Bone marrow smear — 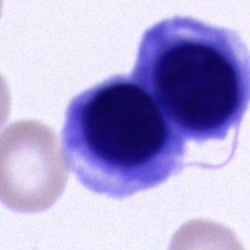 Morphology → erythroblast.